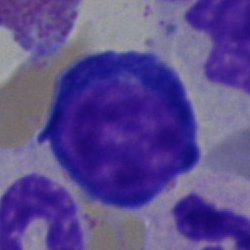
Cell = pronormoblast.